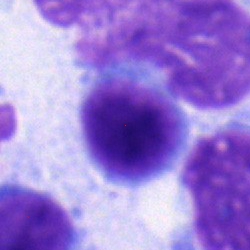

Morphology consistent with a lymphocyte.